Bone marrow aspirate smear.
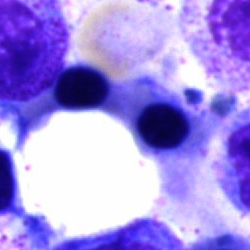

Cell at the center identified as an artifact.